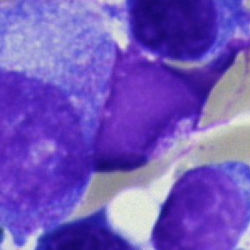
Artefact.